MGG-stained · bone marrow smear.
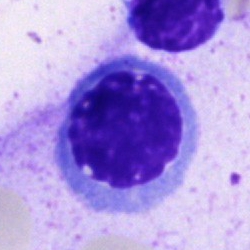

Morphological class: nucleated red blood cell.